Peripheral blood smear: 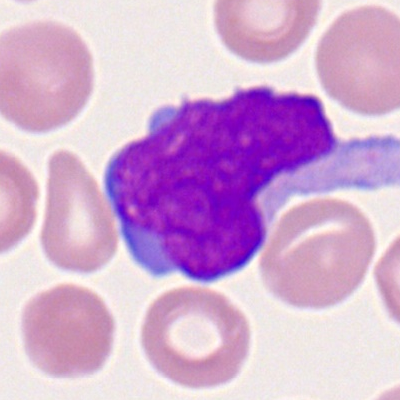
Classification — myeloblast.